Pappenheim-stained; bone marrow aspirate smear.
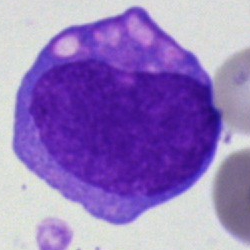

Impression → blast.